Bone marrow smear:
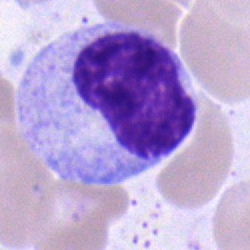

Cell type = metamyelocyte.